Bone marrow smear; MGG-stained; 40× oil immersion:
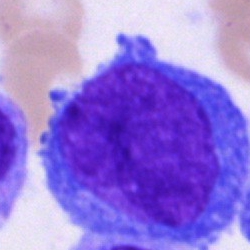 Cell: blast.